Bone marrow aspirate smear: 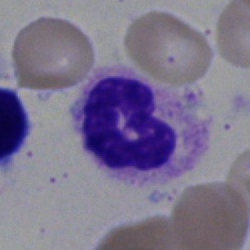 Morphology — polymorphonuclear neutrophil.